40× objective, oil immersion. 250×250 px. Bone marrow aspirate smear.
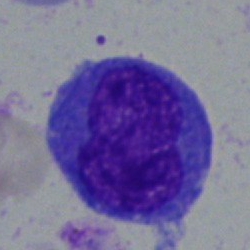
Cell = blast.